400×400 px. Peripheral blood smear
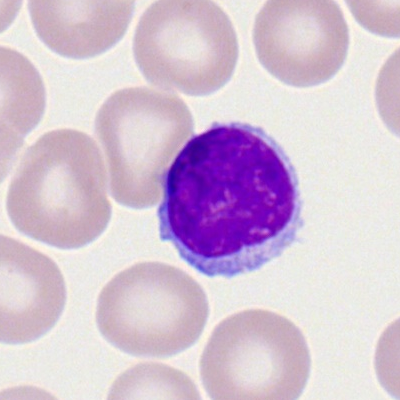

Morphological class: lymphocyte.